Bone marrow smear
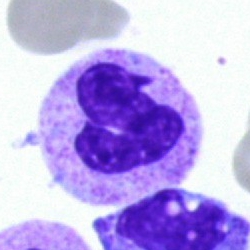Q: What is the morphological classification of this cell?
A: Neutrophil (segmented).